Bone marrow smear: 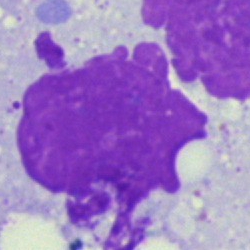Specimen: bone marrow smear.
Classification: artifact.